Bone marrow smear
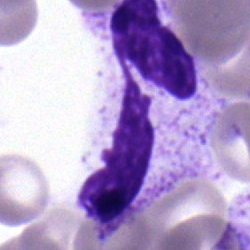Cell type = polymorphonuclear neutrophil.